Image size 250×250 · bone marrow smear · Pappenheim-stained — 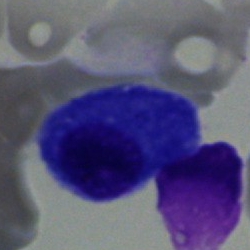

Q: What is the morphological classification of this cell?
A: A plasma cell.